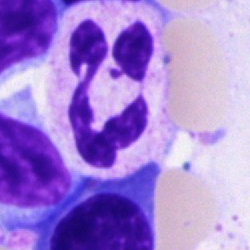
The cell shown is a polymorphonuclear neutrophil.